Bone marrow smear
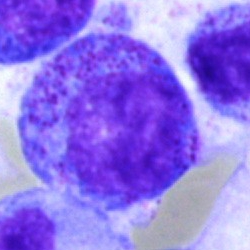
Morphology → promyelocyte.